Image size 250×250. Bone marrow aspirate smear.
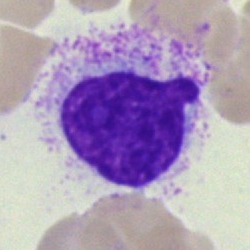 Classification — artefact.